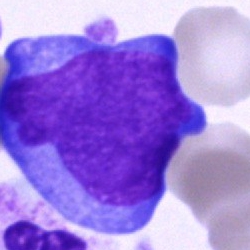 Q: What is the morphological classification of this cell?
A: This is a blast cell.